Bone marrow aspirate smear — 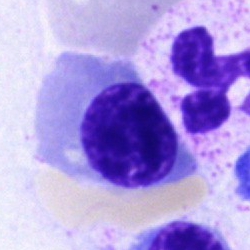
The classification is nucleated red blood cell.